Bone marrow aspirate smear; 40× oil immersion — 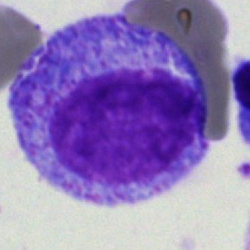The cell shown is a promyelocyte.